Bone marrow aspirate smear — 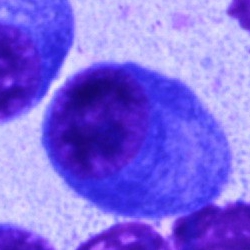
Morphology — plasma cell.